Bone marrow aspirate smear.
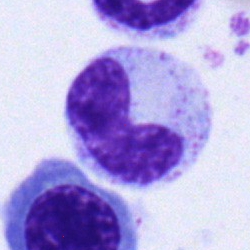

Morphology → metamyelocyte.